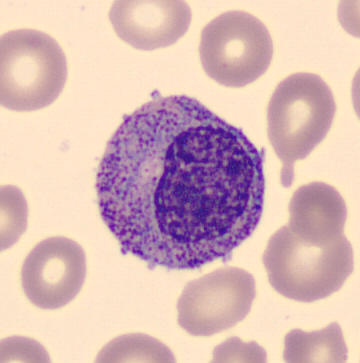

Specimen: peripheral blood smear.
Morphological class: progranulocyte.
Lineage: myeloid.